Bone marrow aspirate smear
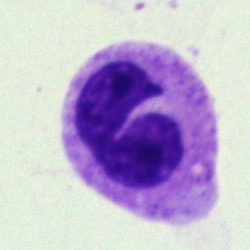
Specimen: bone marrow aspirate smear.
Morphological class: segmented neutrophil.
Lineage: myeloid.